Bone marrow aspirate smear:
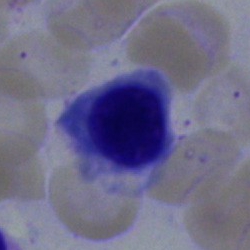

Cell type — erythroblast.